Bone marrow smear:
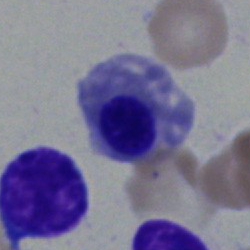
This is a nucleated red cell.